Bone marrow aspirate smear.
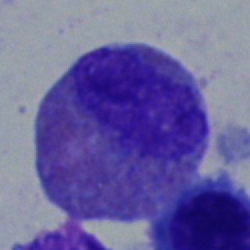

Q: What is the morphological classification of this cell?
A: Eosinophil.